Bone marrow aspirate smear.
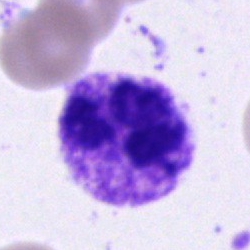Cell type: neutrophil (segmented).